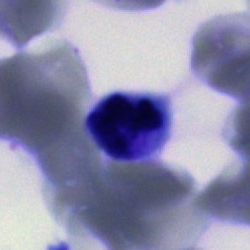A polymorphonuclear neutrophil on a bone marrow smear.